Bone marrow aspirate smear — 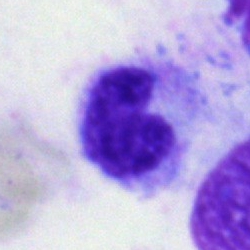

Showing a stab cell.